Bone marrow aspirate smear; Pappenheim-stained
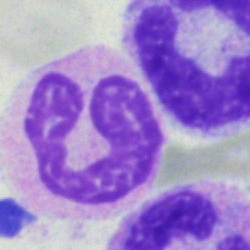 Specimen: bone marrow smear.
Cell: segmented neutrophil.
Lineage: myeloid.